250 by 250 pixels. Cell of interest centered in the field. Bone marrow aspirate smear.
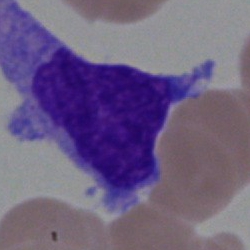 Morphology consistent with a blast cell.